Brightfield, 40× oil-immersion objective · field centered on one cell · bone marrow smear
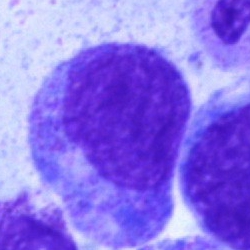
This is a promyelocyte.